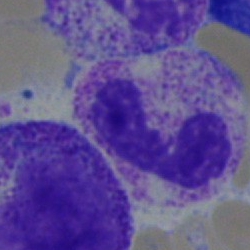 Q: Which cell type is shown here?
A: A neutrophil (segmented).